Bone marrow smear:
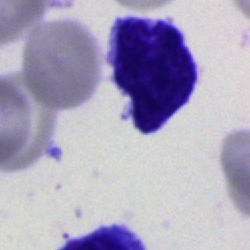
A blast cell.